Bone marrow smear. 250×250: 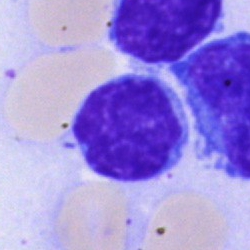

Morphological class = lymphocyte.